Bone marrow aspirate smear
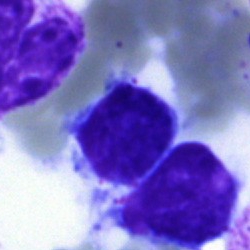 Specimen: bone marrow aspirate smear.
Cell type: lymphocyte.